Bone marrow aspirate smear; May-Grünwald-Giemsa stain:
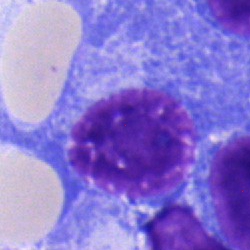
Plasmacyte.